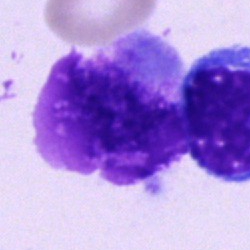 Impression — artifact.